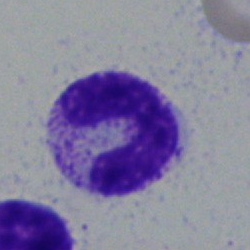Q: Identify the cell.
A: A neutrophil (band).